May-Grünwald-Giemsa/Pappenheim stain; bone marrow smear — 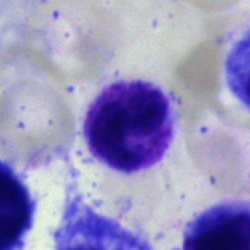

Specimen: bone marrow aspirate smear.
Morphological class: segmented neutrophil.